May-Grünwald-Giemsa/Pappenheim stain · bone marrow smear · 40× oil immersion.
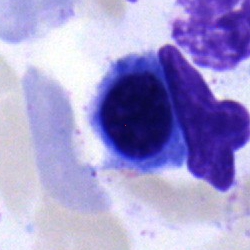
Classification = erythroblast.